Peripheral blood smear
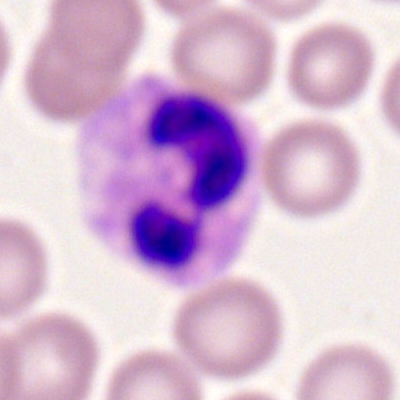Q: What is the morphological classification of this cell?
A: This is a polymorphonuclear neutrophil.